Bone marrow smear
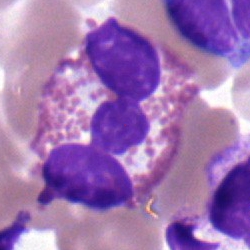
Q: Which cell type is shown here?
A: An eosinophil.